Peripheral blood smear:
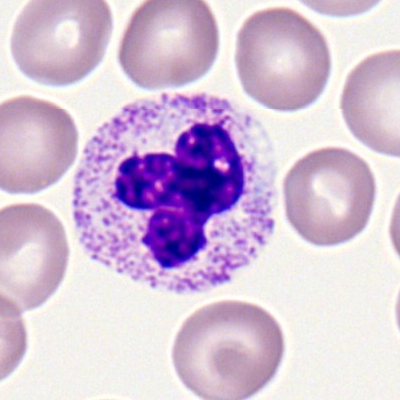This is a neutrophil (segmented).